Bone marrow aspirate smear:
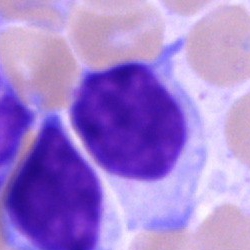
Q: What is shown here?
A: It is a lymphocyte.